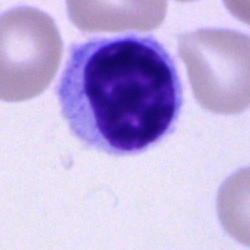
Morphological class — lymphocyte.